Peripheral blood smear — 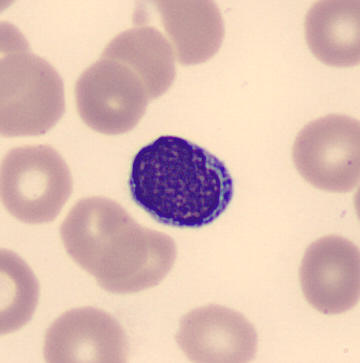

Cell type: lymphocyte.